Bone marrow smear — 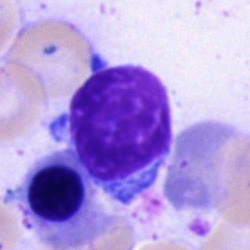Cell: lymphocyte.